Romanowsky-type stain · 400 by 400 pixels · peripheral blood film
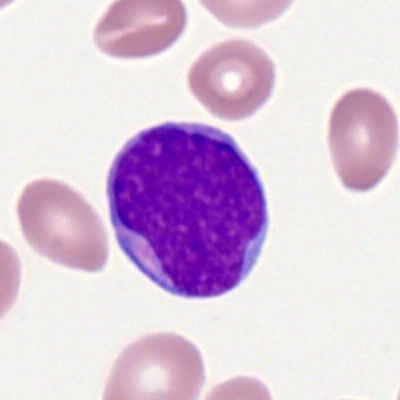 Cell = myeloblast.